Single-cell crop · bone marrow smear
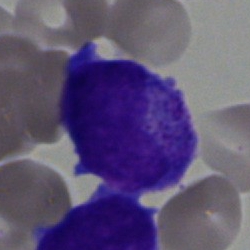
Q: What type of cell is this?
A: Promyelocyte.